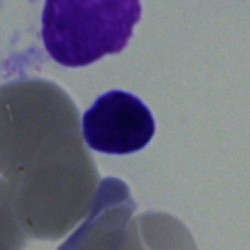 Specimen: bone marrow aspirate smear.
Cell: lymphocyte.